Bone marrow smear
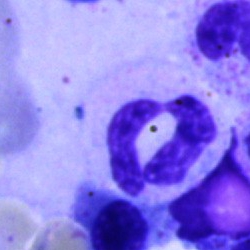Classification: polymorphonuclear neutrophil.